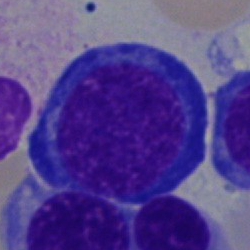
Morphological class: erythroblast.